Bone marrow aspirate smear — 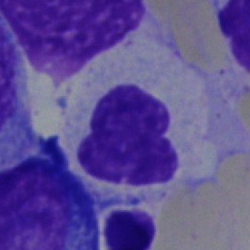

Morphology — artefact.